Bone marrow smear — 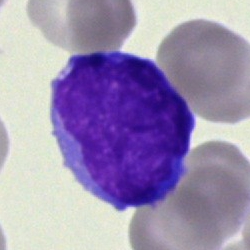
Cell type — blast.